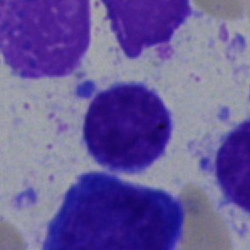
The cell shown is a lymphocyte.